Bone marrow aspirate smear · cropped around one cell · May-Grünwald-Giemsa stain
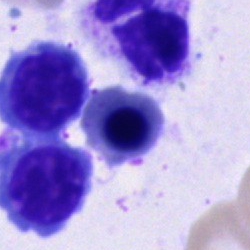
Cell at the center identified as a normoblast.